Peripheral blood smear. Romanowsky-stained — 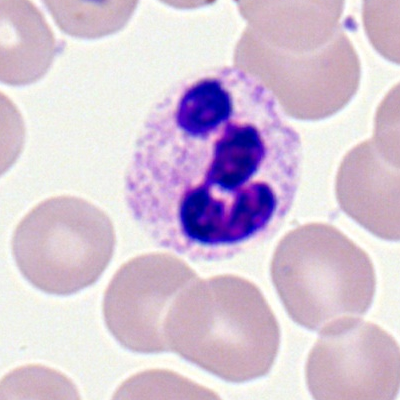 Cell at the center identified as a segmented neutrophil.